250 by 250 pixels · bone marrow aspirate smear — 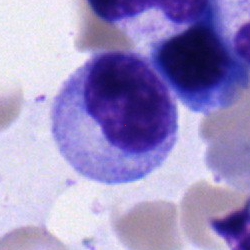Showing a myelocyte.